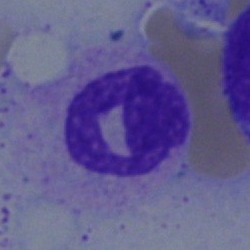
Cell type — segmented neutrophil.